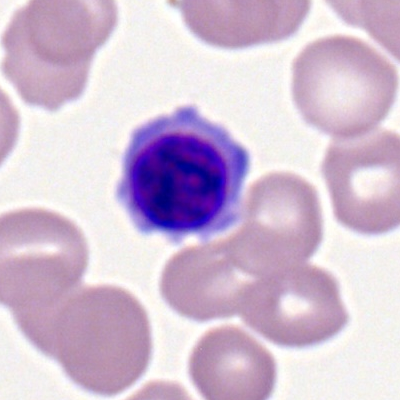Single-cell crop from a peripheral blood smear: nucleated red cell.